Bone marrow aspirate smear. May-Grünwald-Giemsa stain — 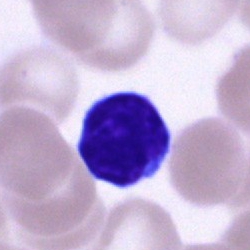
Showing a lymphocyte.